Pappenheim-stained · 40× oil immersion · bone marrow smear
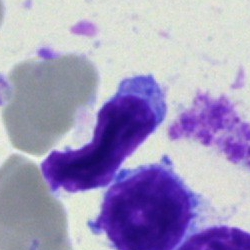Cell type: lymphocyte.